Peripheral blood film. Cropped around one cell:
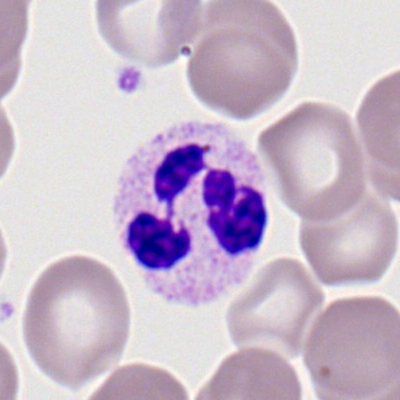

The cell shown is a neutrophil (segmented).